40× objective, oil immersion · bone marrow smear: 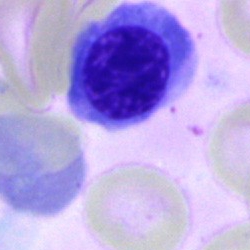
The classification is erythroblast.